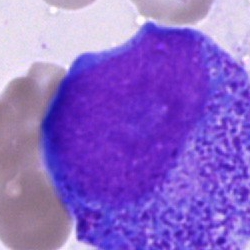

Q: What cell is this?
A: It is a promyelocyte.